Bone marrow aspirate smear:
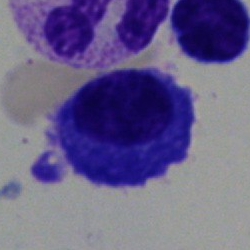
Morphology → plasma cell.